360 by 363 pixels. CellaVision DM96. Peripheral blood film:
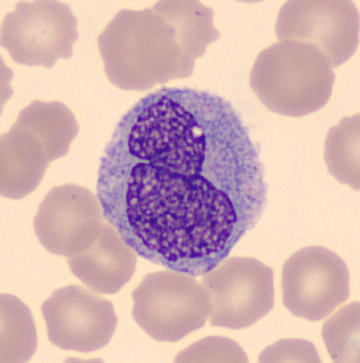

The cell type is monocyte.